Cell of interest centered in the field · peripheral blood smear:
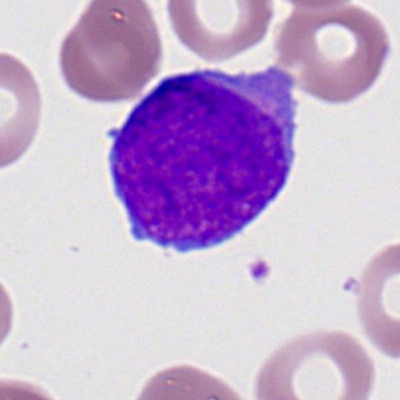

This is a myeloid blast.